Bone marrow smear — 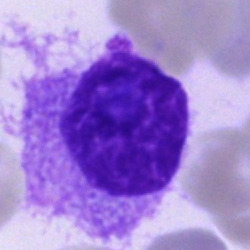 Showing an artifact.